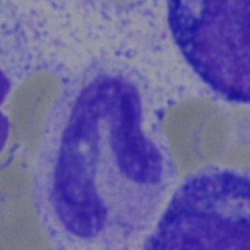Cell at the center identified as a segmented neutrophil.